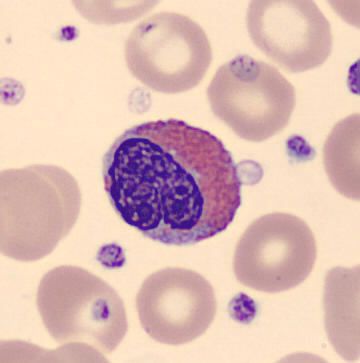
{"cell_type": "eosinophil", "lineage": "myeloid"} Peripheral blood film.